Bone marrow smear:
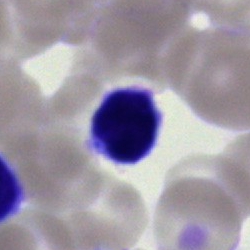

Classification = lymphocyte.